Single-cell crop; bone marrow smear:
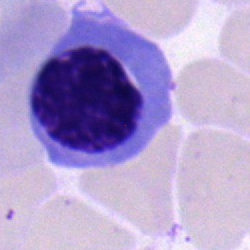 {"cell_type": "nucleated red blood cell"}